Image size 250×250 · bone marrow smear: 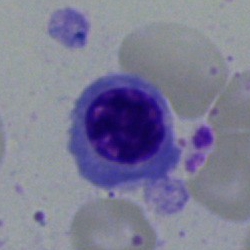 The cell shown is a normoblast.